Brightfield, 40× oil-immersion objective · bone marrow smear:
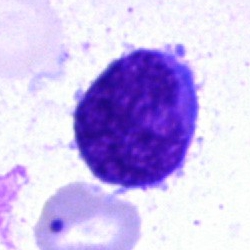

A blast cell.